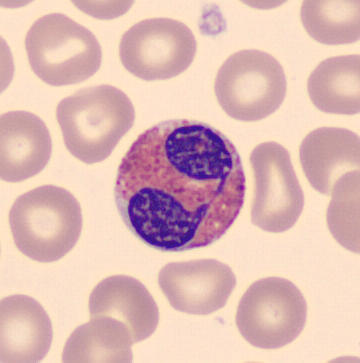
Impression → eosinophilic granulocyte.
Peripheral blood film. 360×363. Automated cell imaging (CellaVision DM96).